May-Grünwald-Giemsa/Pappenheim stain · field centered on one cell · bone marrow smear.
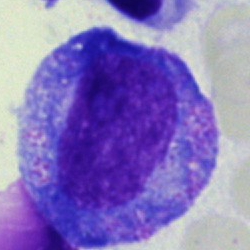

This is a progranulocyte.